250×250 px; field centered on one cell; bone marrow smear.
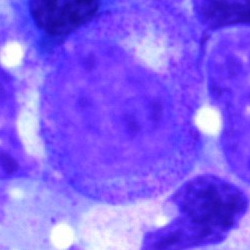
Myelocyte.